Image size 250×250 · bone marrow aspirate smear · field centered on one cell — 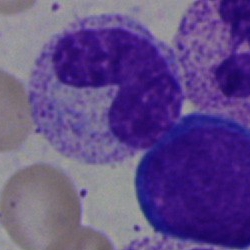 Cell at the center identified as a neutrophil (band).